Bone marrow aspirate smear: 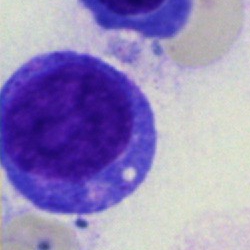 Morphology consistent with a progranulocyte.